Bone marrow smear. Cropped around one cell:
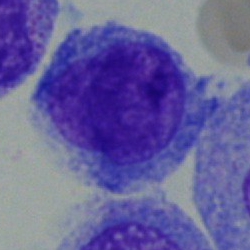 Morphological class — blast.